Field centered on one cell; bone marrow smear — 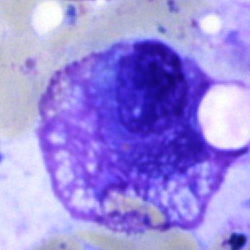Q: What is shown here?
A: It is an artefact.